Bone marrow aspirate smear.
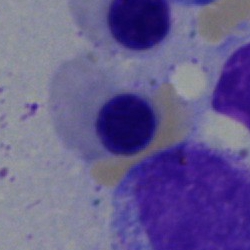Specimen: bone marrow smear.
Cell type: nucleated red cell.